Bone marrow aspirate smear: 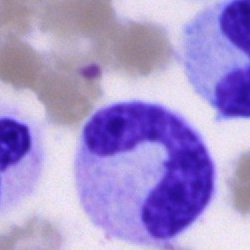 A band neutrophil.